Bone marrow smear:
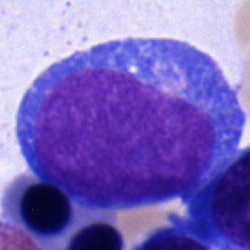 A blast cell.